Bone marrow smear:
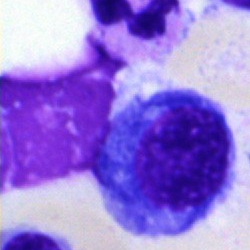Q: What is shown here?
A: This is an erythroblast.